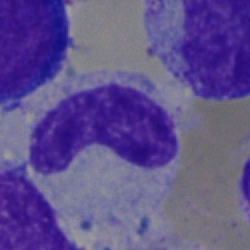

Q: Identify the cell.
A: This is a stab cell.